Peripheral blood film · MGG stain — 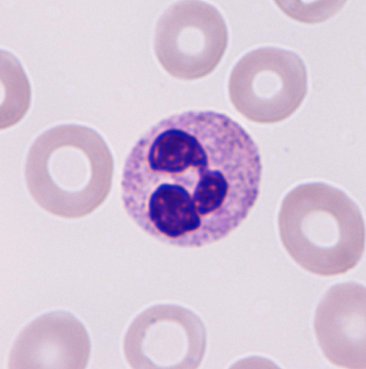
The cell shown is a neutrophilic granulocyte.